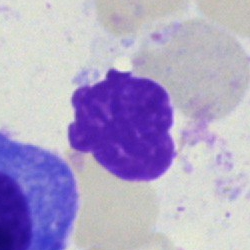 Cell — artifact.